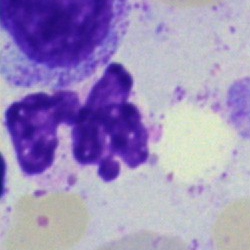

Specimen: bone marrow aspirate smear.
Cell: artefact.